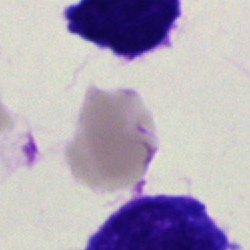 Specimen: bone marrow smear.
Cell type: artefact.